Bone marrow smear; 250 by 250 pixels: 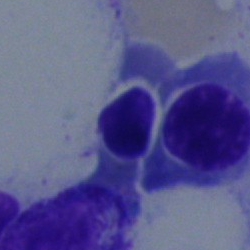A normoblast.